40× oil immersion. Bone marrow aspirate smear.
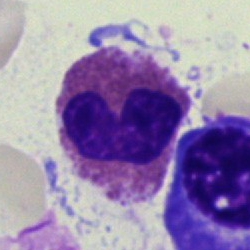 Cell at the center identified as an eosinophil.